Bone marrow aspirate smear
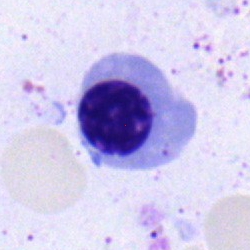

The cell shown is a normoblast.